Bone marrow smear: 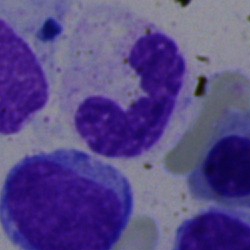Showing a neutrophil (segmented).